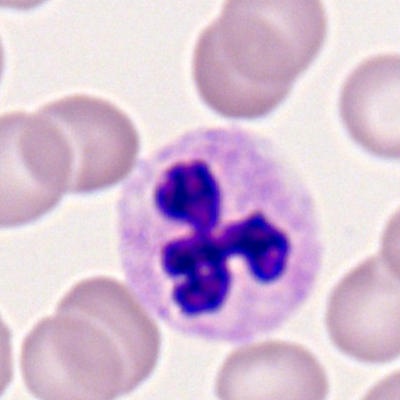

Q: What cell is this?
A: A polymorphonuclear neutrophil.